Cell of interest centered in the field · bone marrow smear — 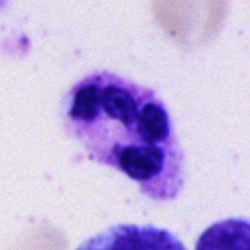Q: What type of cell is this?
A: A polymorphonuclear neutrophil.